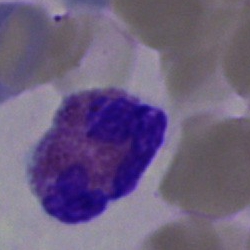
Morphology consistent with an eosinophilic granulocyte.